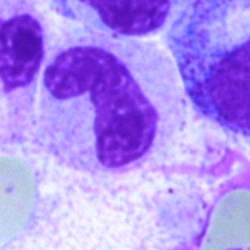Morphology — band-form neutrophil.